Bone marrow aspirate smear
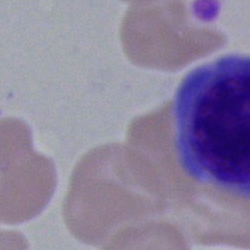
Q: What cell is this?
A: Unidentifiable cell.